Peripheral blood film. May-Grünwald-Giemsa-stained
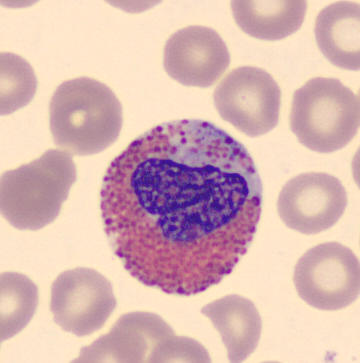Q: Which cell type is shown here?
A: It is an eosinophil.